Cropped around one cell; bone marrow aspirate smear
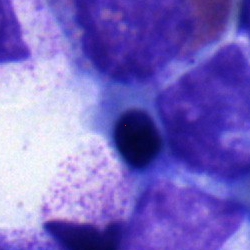
Morphology consistent with a normoblast.